Bone marrow smear: 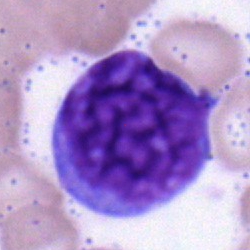
Cell at the center identified as a lymphocyte.